250×250 px. Bone marrow smear.
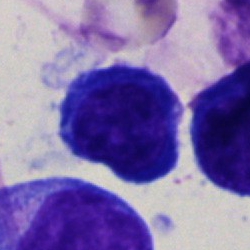

Morphology — erythroblast.